Bone marrow aspirate smear; image size 250×250; May-Grünwald-Giemsa/Pappenheim stain:
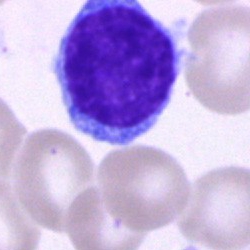This is a lymphocyte.